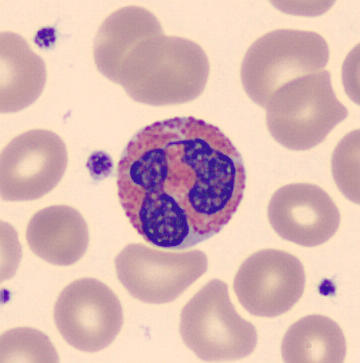 Eosinophilic granulocyte.
Preparation: Peripheral blood smear.